Bone marrow aspirate smear; 250×250 px — 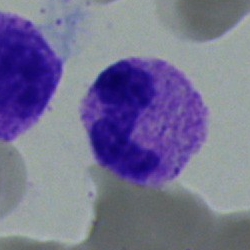
Q: What is the morphological classification of this cell?
A: It is a neutrophil (band).